Bone marrow smear: 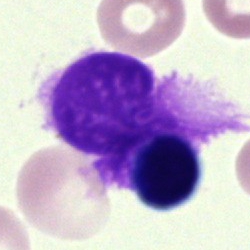
Specimen: bone marrow smear.
Morphological class: artefact.